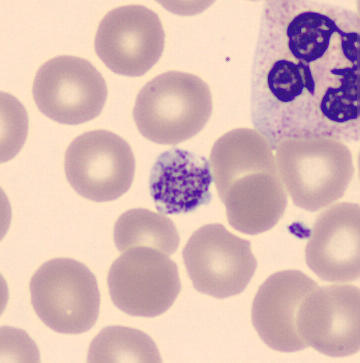
Identified as a platelet.